Cropped around one cell; brightfield microscopy, 40× oil immersion; bone marrow smear
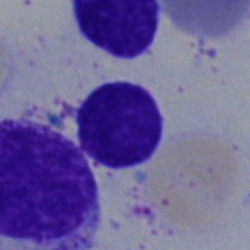
Cell at the center identified as a lymphocyte.